Peripheral blood film:
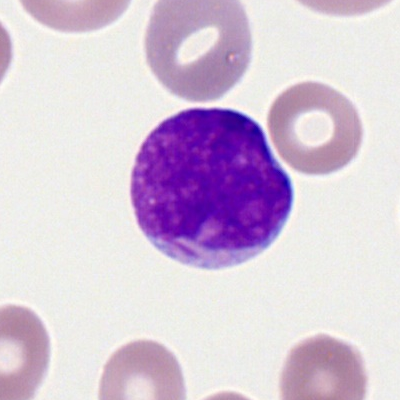

Q: Which cell type is shown here?
A: Myeloblast.